40× objective, oil immersion. Bone marrow smear:
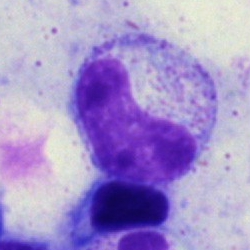Showing a metamyelocyte.